Bone marrow smear: 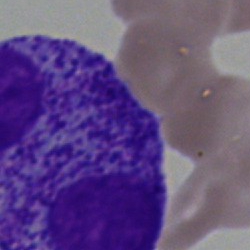
Specimen: bone marrow smear.
Classification: artifact.